Bone marrow aspirate smear
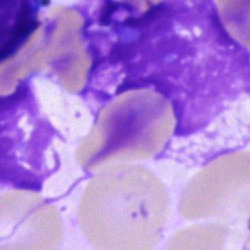 Specimen: bone marrow smear.
Classification: artefact.